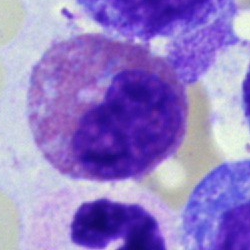Single-cell crop from a bone marrow smear: eosinophilic granulocyte.